Bone marrow smear
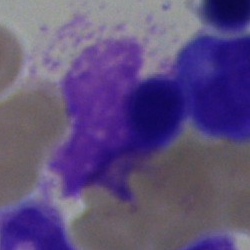
Q: What is shown here?
A: Artefact.